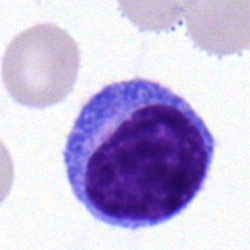

The classification is lymphocyte.